Bone marrow smear
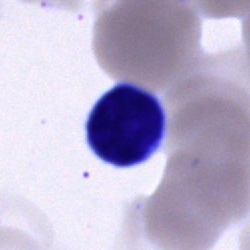Q: What type of cell is this?
A: Lymphocyte.